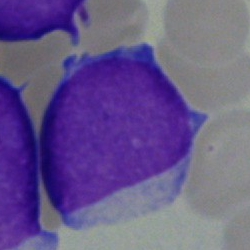 The cell shown is a blast.